Brightfield, 40× oil-immersion objective. Bone marrow smear: 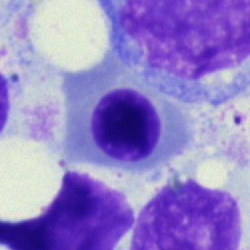
Q: Which cell type is shown here?
A: It is a nucleated red cell.